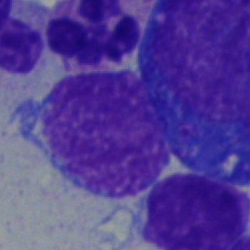
The classification is blast.